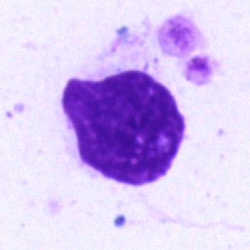

Classification: artifact.